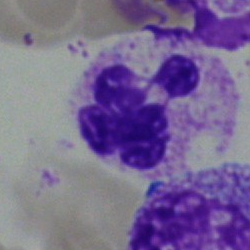Bone marrow aspirate smear, cell at the center — polymorphonuclear neutrophil.